Bone marrow aspirate smear. Brightfield microscopy, 40× oil immersion
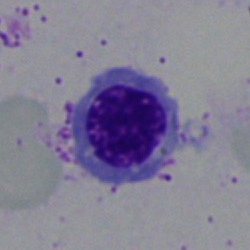 Q: Identify the cell.
A: This is a nucleated red cell.